Bone marrow smear.
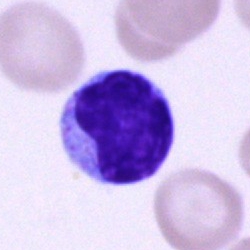
{"cell_type": "lymphocyte", "lineage": "lymphoid"}